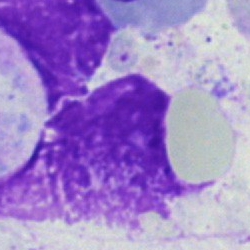
Cell — artefact.